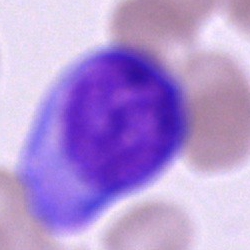A blast on a bone marrow smear.